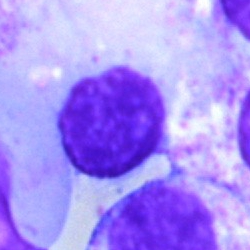Morphology consistent with a lymphocyte.